250×250 px; bone marrow aspirate smear:
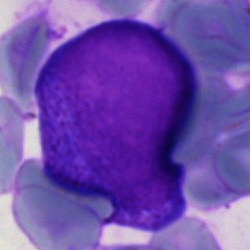Morphological class = blast.